Bone marrow aspirate smear; 250 by 250 pixels.
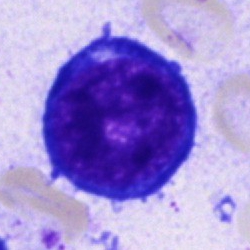
Specimen: bone marrow aspirate smear.
Cell: proerythroblast.
Lineage: erythroid.